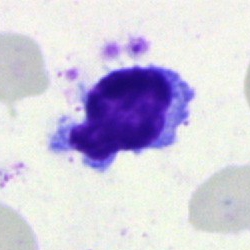

A lymphocyte.